Brightfield, 40× oil-immersion objective. Bone marrow aspirate smear. 250×250 px.
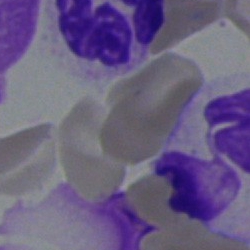

The cell shown is a segmented neutrophil.